Image size 400×400; peripheral blood smear
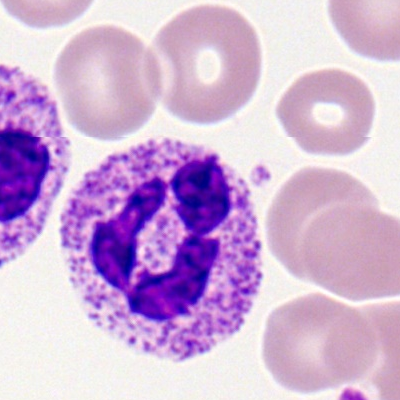 Segmented neutrophil.